Bone marrow aspirate smear · single-cell crop — 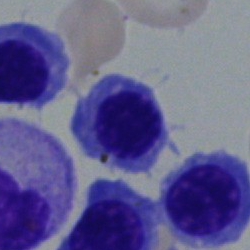
Q: What cell is this?
A: It is a normoblast.